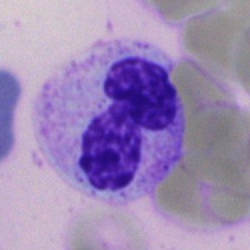
Classification = polymorphonuclear neutrophil.